Peripheral blood film — 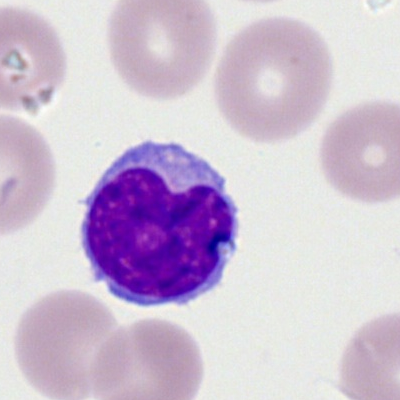 {"cell_type": "lymphocyte"}